Bone marrow smear. May-Grünwald-Giemsa/Pappenheim stain. 250×250: 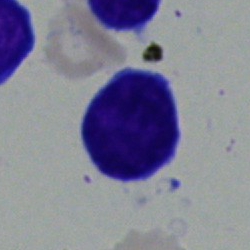
Lymphocyte.